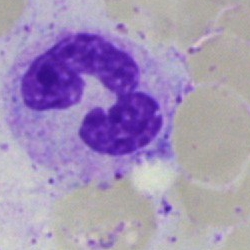 Morphological class: neutrophil (segmented).